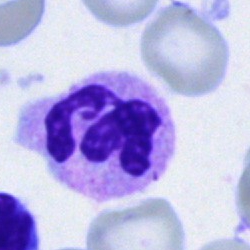 Bone marrow smear showing a polymorphonuclear neutrophil.